Bone marrow smear; image size 250×250: 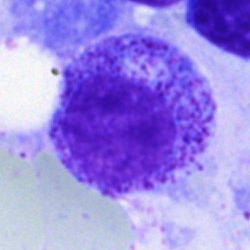

Showing a myelocyte.